Bone marrow aspirate smear. 40× oil immersion — 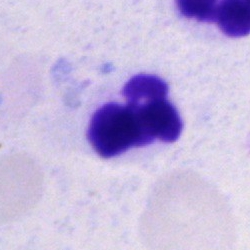 This is a polymorphonuclear neutrophil.